Bone marrow smear: 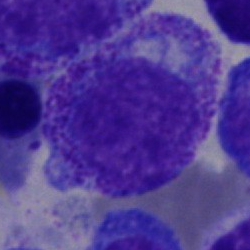
Myelocyte.